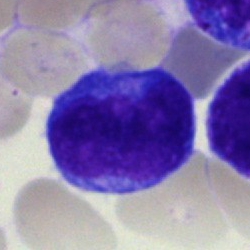

{"cell_type": "lymphocyte"}